Brightfield, 40× oil-immersion objective. Bone marrow smear. Cell of interest centered in the field:
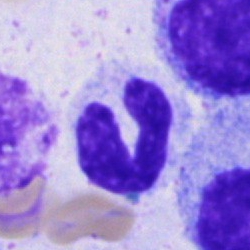 The cell shown is a band-form neutrophil.